Bone marrow smear
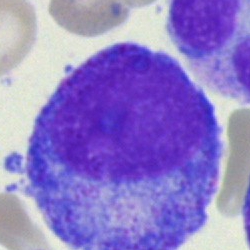 The morphological class is progranulocyte.